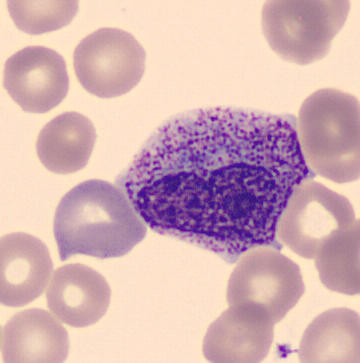

Morphology → metamyelocyte.